Bone marrow aspirate smear.
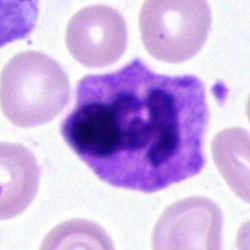Q: Which cell type is shown here?
A: A neutrophil (segmented).